40× oil immersion. Cropped around one cell. Bone marrow aspirate smear:
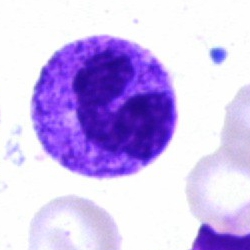
Specimen: bone marrow smear.
Morphological class: neutrophil (segmented).